Cropped around one cell. Brightfield, 40× oil-immersion objective. Bone marrow aspirate smear — 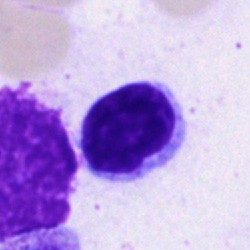
The cell type is lymphocyte.